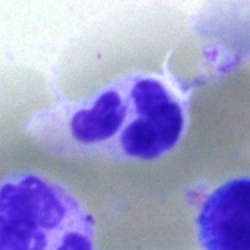Q: What cell is this?
A: Neutrophil (segmented).